250 by 250 pixels. Bone marrow aspirate smear. Brightfield, 40× oil-immersion objective — 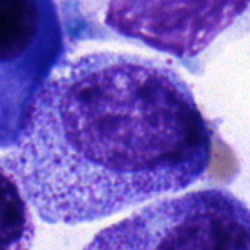Classification — myelocyte.